Bone marrow aspirate smear · cell of interest centered in the field:
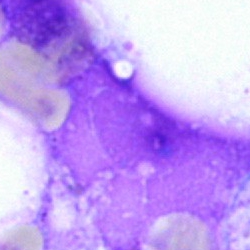Q: What is shown here?
A: Artifact.